Bone marrow aspirate smear — 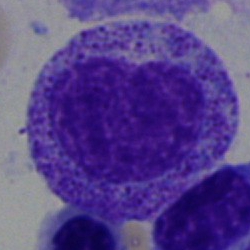 Classification — promyelocyte.